Bone marrow aspirate smear — 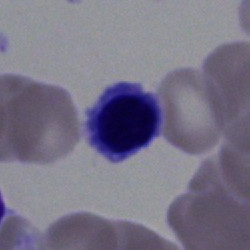 This is a normoblast.